Bone marrow aspirate smear:
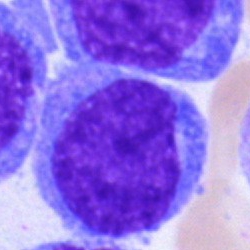Classification: blast cell.